May-Grünwald-Giemsa stain · bone marrow smear · brightfield, 40× oil-immersion objective.
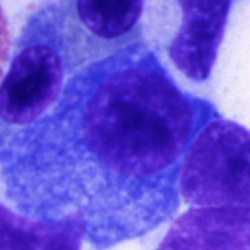

Morphological class — plasma cell.